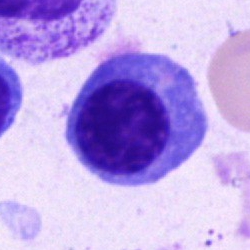 Cell: nucleated red cell.